Bone marrow smear
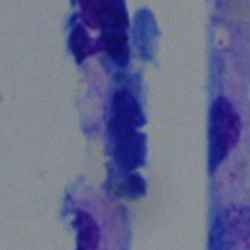

Cell type — artefact.